Peripheral blood smear: 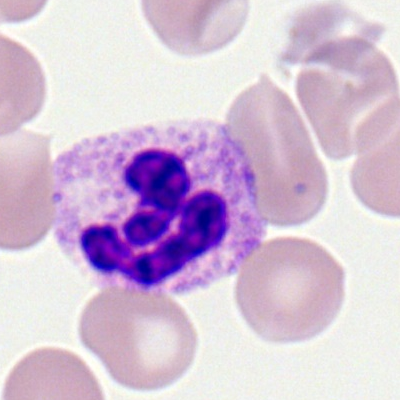Morphology — polymorphonuclear neutrophil.